Bone marrow aspirate smear
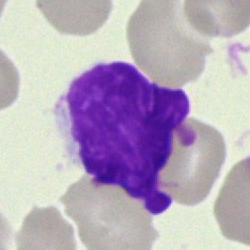
Specimen: bone marrow smear.
Classification: artefact.